Bone marrow aspirate smear. Image size 250×250: 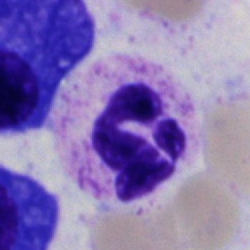

Q: Identify the cell.
A: This is a polymorphonuclear neutrophil.